Bone marrow aspirate smear · cropped around one cell
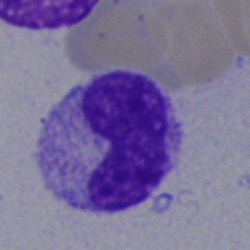
Specimen: bone marrow aspirate smear.
Morphological class: neutrophil (band).
Lineage: myeloid.